Bone marrow aspirate smear · cell of interest centered in the field · 250×250
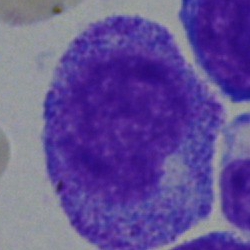Impression → promyelocyte.